Bone marrow smear · single-cell crop:
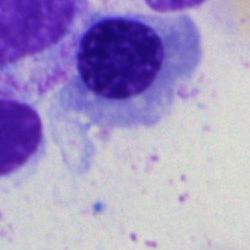

Specimen: bone marrow aspirate smear.
Classification: nucleated red blood cell.